Bone marrow aspirate smear: 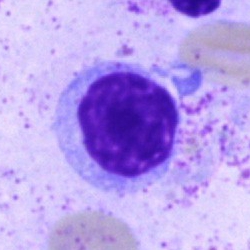 The cell is lymphocyte.